Bone marrow aspirate smear; image size 250×250.
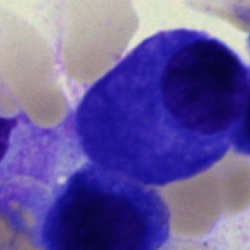Q: What type of cell is this?
A: Plasma cell.